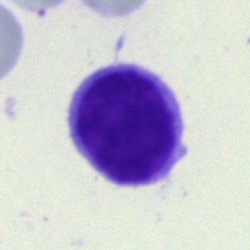 Q: Which cell type is shown here?
A: This is a lymphocyte.